Cell of interest centered in the field; MGG-stained; bone marrow aspirate smear: 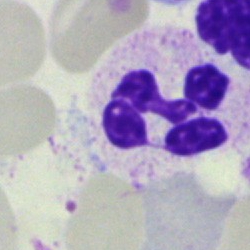Specimen: bone marrow aspirate smear.
Cell: segmented neutrophil.
Lineage: myeloid.